Bone marrow smear
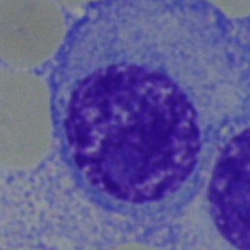
The cell shown is a plasmacyte.